Bone marrow smear; 250 by 250 pixels:
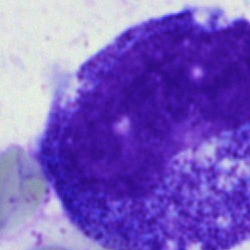

{"cell_type": "progranulocyte"}